Bone marrow aspirate smear. Cropped around one cell — 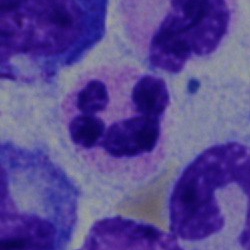Cell type: segmented neutrophil.